Bone marrow smear: 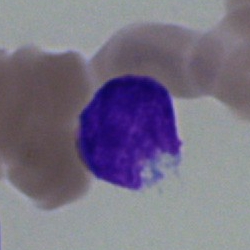
Specimen: bone marrow aspirate smear.
Cell: lymphocyte.
Lineage: lymphoid.